Peripheral blood film; single-cell crop — 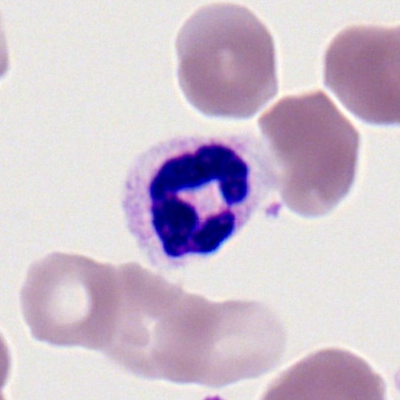

Cell type: polymorphonuclear neutrophil.